Bone marrow smear.
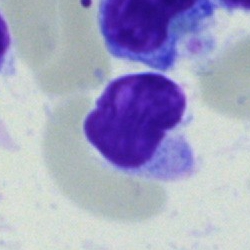
Morphological class: lymphocyte.